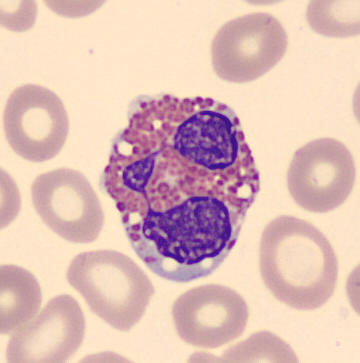
Cell type: eosinophil.